Image size 250×250 · bone marrow aspirate smear
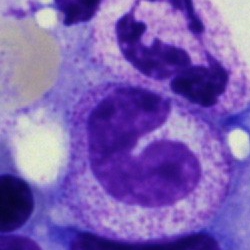
Morphology → stab cell.